Bone marrow smear.
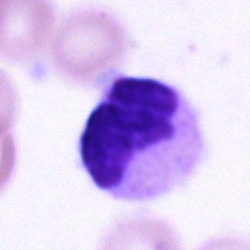Q: What is shown here?
A: A polymorphonuclear neutrophil.